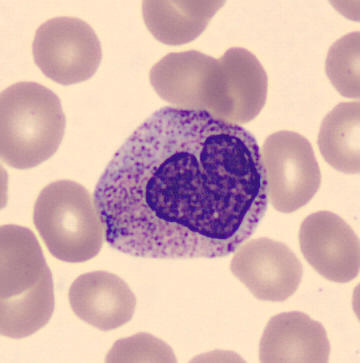

Morphology → metamyelocyte. Peripheral blood film.